Bone marrow smear.
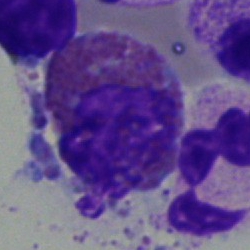 Morphological class: eosinophilic granulocyte.